Bone marrow aspirate smear
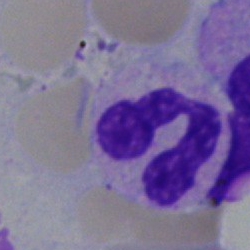 A polymorphonuclear neutrophil.